Cropped around one cell. Peripheral blood film: 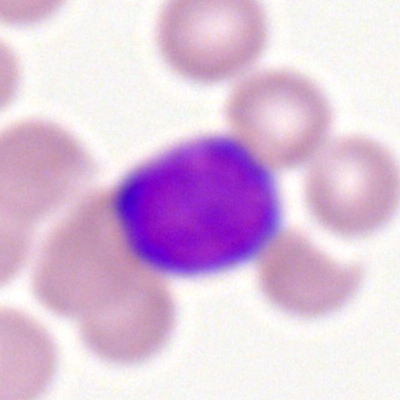
Q: What is shown here?
A: It is a myeloblast.